40× objective, oil immersion · bone marrow smear — 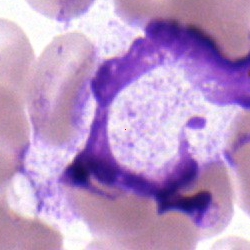
Cell — neutrophil (segmented).